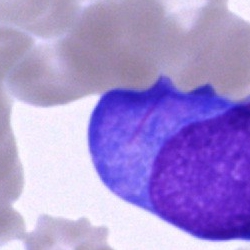 Cell type: blast.